Bone marrow aspirate smear · field centered on one cell.
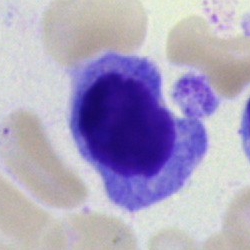

Specimen: bone marrow smear.
Morphological class: normoblast.